Bone marrow smear — 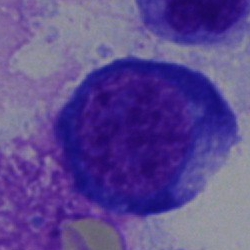
The cell type is pronormoblast.